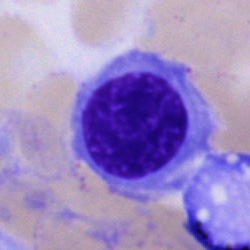 Specimen: bone marrow smear.
Cell: nucleated red blood cell.